Bone marrow aspirate smear:
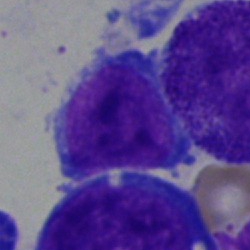Specimen: bone marrow aspirate smear.
Cell type: lymphocyte.
Lineage: lymphoid.